Bone marrow smear: 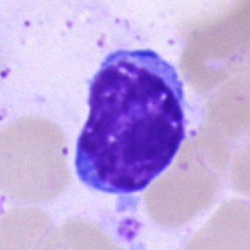 Morphology consistent with a lymphocyte.